Pappenheim-stained · bone marrow aspirate smear:
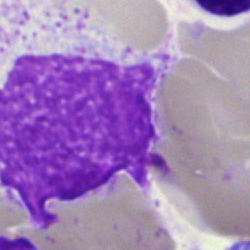 Morphology — artifact.